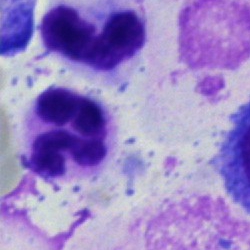

Impression → polymorphonuclear neutrophil.